Bone marrow smear: 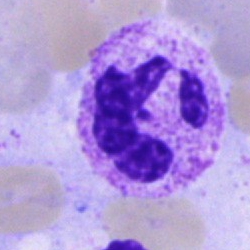
Specimen: bone marrow aspirate smear.
Cell type: polymorphonuclear neutrophil.